Bone marrow smear:
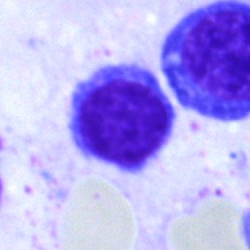

Cell = lymphocyte.